Bone marrow smear; cell of interest centered in the field — 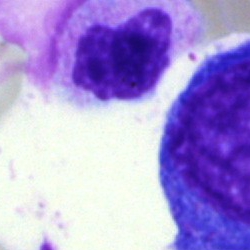Cell — promyelocyte.